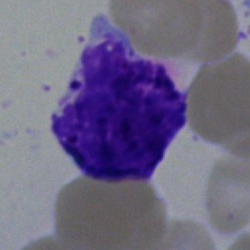
Specimen: bone marrow aspirate smear.
Cell type: basophil.
Lineage: myeloid.